250×250. Bone marrow aspirate smear:
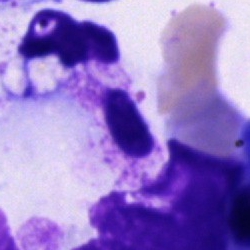 An unidentifiable cell.